Bone marrow smear · image size 250×250:
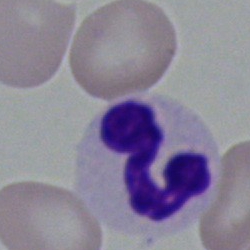A segmented neutrophil.